Bone marrow aspirate smear. 40× oil immersion — 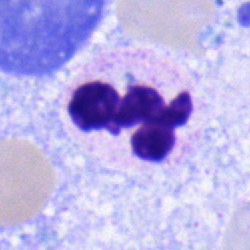

Specimen: bone marrow aspirate smear.
Classification: polymorphonuclear neutrophil.
Lineage: myeloid.